Bone marrow aspirate smear · MGG-stained: 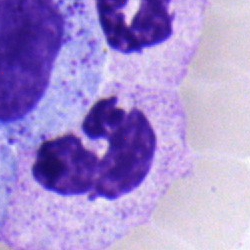
A polymorphonuclear neutrophil.